Pappenheim-stained · bone marrow smear — 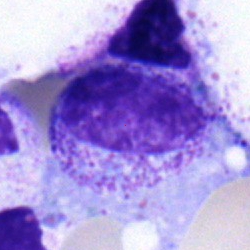
Morphology → myelocyte.